Bone marrow aspirate smear: 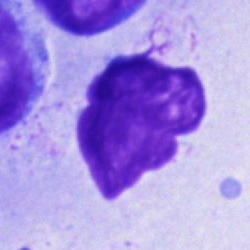 Showing an unidentifiable cell.